Bone marrow aspirate smear:
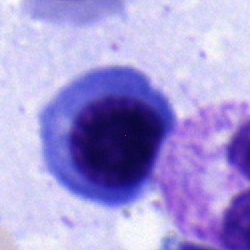Classification = erythroblast.